Bone marrow smear; cropped around one cell
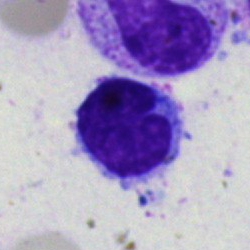
Morphological class — lymphocyte.